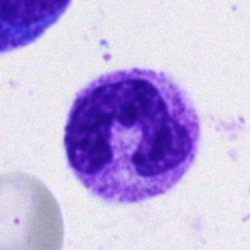Cell: segmented neutrophil.